Peripheral blood film: 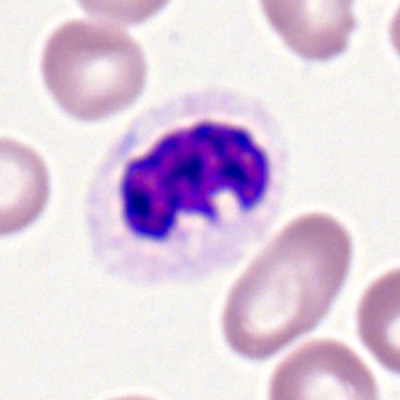
Morphological class: neutrophil (segmented).